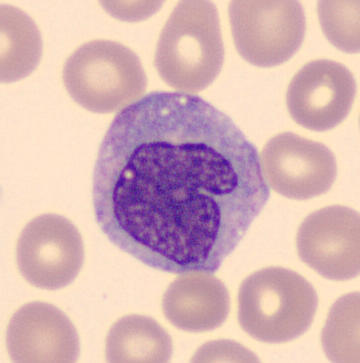
Showing a monocyte. Peripheral blood film.